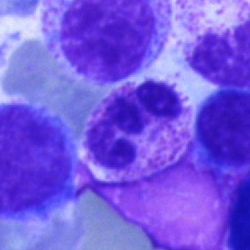

Cell type — segmented neutrophil.